Bone marrow aspirate smear · MGG-stained — 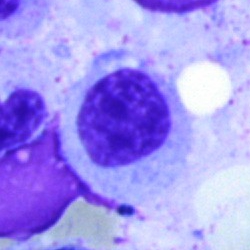
Impression → normoblast.